Bone marrow smear: 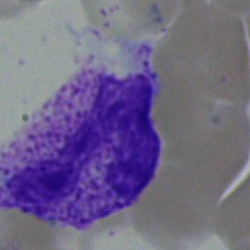
Cell type — band neutrophil.